Bone marrow aspirate smear. 250×250:
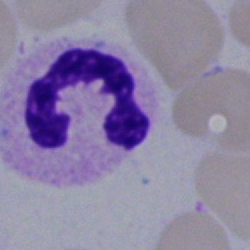Impression → neutrophil (segmented).